Peripheral blood smear
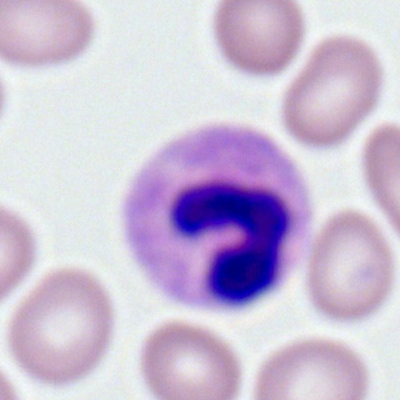
The cell shown is a neutrophil (segmented).